Pappenheim-stained. Bone marrow aspirate smear
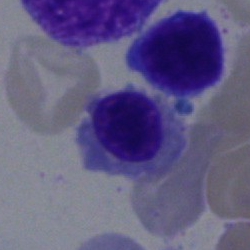Showing an erythroblast.